May-Grünwald-Giemsa stain; bone marrow aspirate smear; 250×250 px — 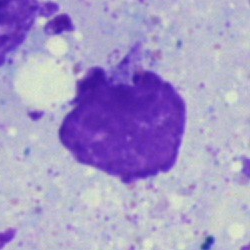This is an artefact.